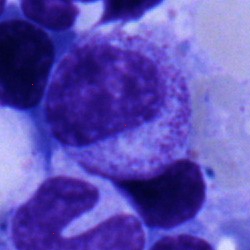{"cell_type": "myelocyte"}